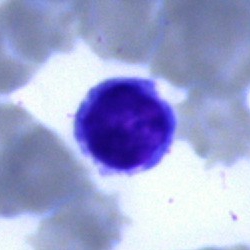
A lymphocyte on a bone marrow smear.